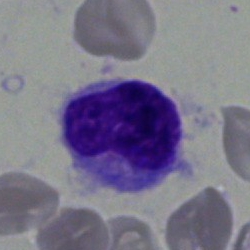A hairy cell.